Cropped around one cell; bone marrow aspirate smear — 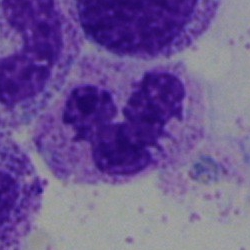A segmented neutrophil.